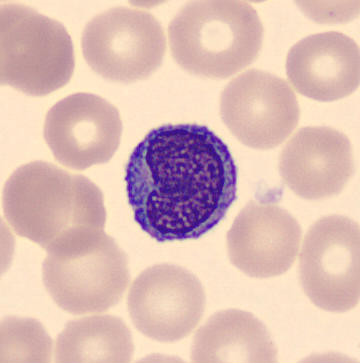 Cell: monocyte.